Bone marrow smear. MGG-stained — 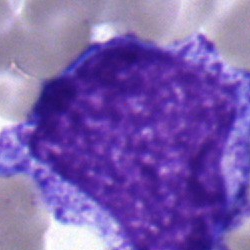
Showing a progranulocyte.